Bone marrow aspirate smear: 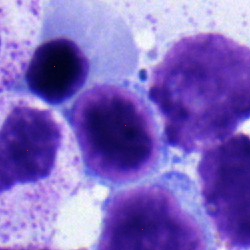

The cell type is lymphocyte.